Bone marrow aspirate smear:
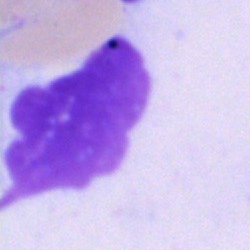 This is an artifact.